Bone marrow smear: 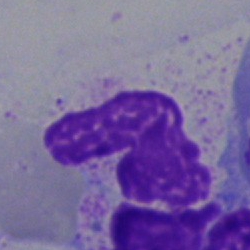Cell at the center identified as an artifact.